Bone marrow aspirate smear
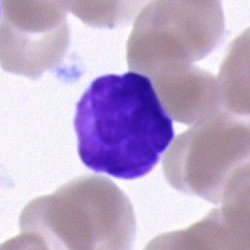

An unidentifiable cell.